Peripheral blood smear:
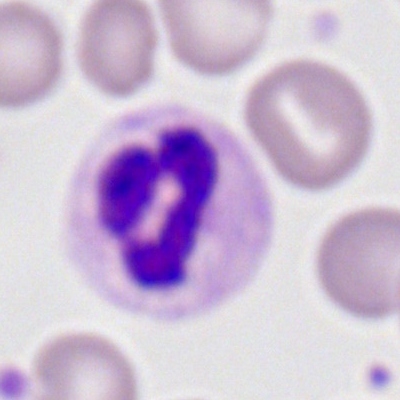The classification is neutrophil (segmented).